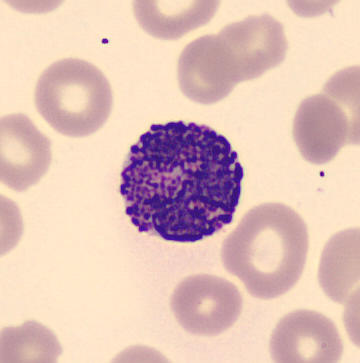 Image: Peripheral blood film. {"cell_type": "basophilic granulocyte"}